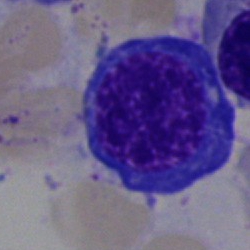Impression — normoblast.